Bone marrow aspirate smear; May-Grünwald-Giemsa stain; cell of interest centered in the field — 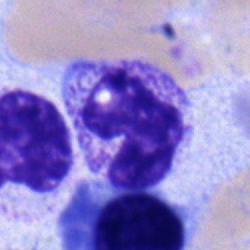

Q: What type of cell is this?
A: A stab cell.